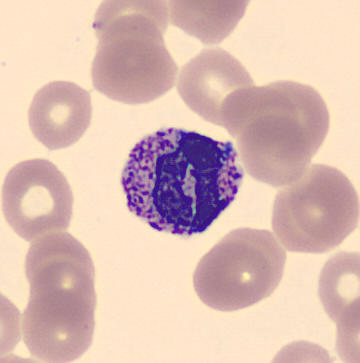
Impression → band neutrophil.